Bone marrow aspirate smear:
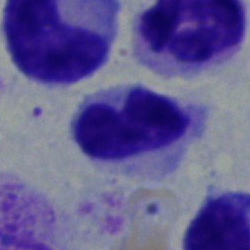 A stab cell.